Peripheral blood film:
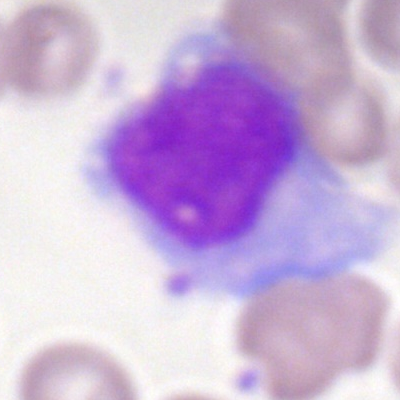

Classification: monocyte.